Bone marrow smear · May-Grünwald-Giemsa stain — 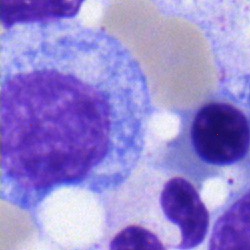 {"cell_type": "myelocyte"}